Pappenheim-stained. Bone marrow smear — 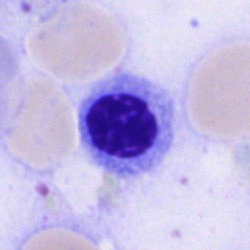This is an erythroblast.